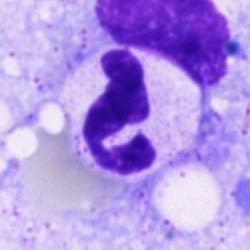 Specimen: bone marrow smear.
Cell: segmented neutrophil.